Bone marrow aspirate smear
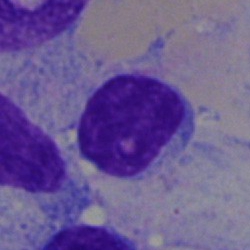Lymphocyte.